Bone marrow aspirate smear · May-Grünwald-Giemsa/Pappenheim stain
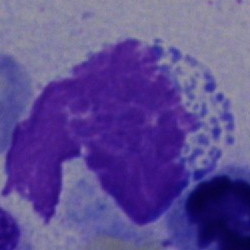 Cell: artifact.